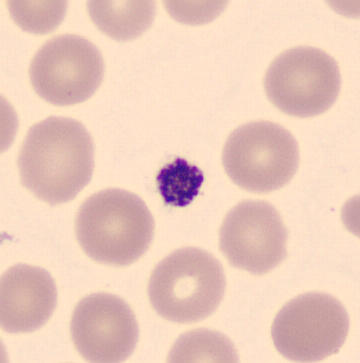

Peripheral blood film.
Q: What is shown here?
A: A platelet (thrombocyte).